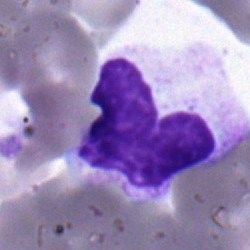
A stab cell on a bone marrow smear.